Bone marrow smear
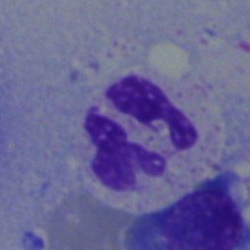Impression — polymorphonuclear neutrophil.